40× objective, oil immersion · bone marrow aspirate smear.
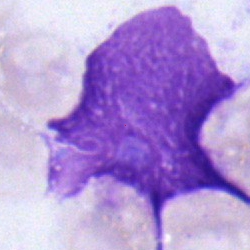A lymphocyte.